Peripheral blood smear. Field centered on one cell:
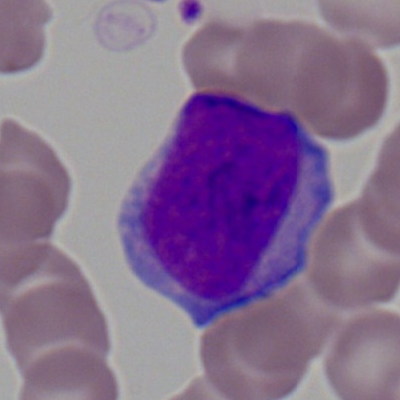 Q: What is shown here?
A: This is a myeloblast.